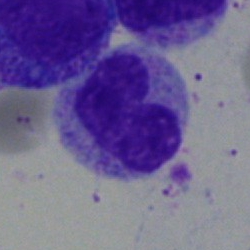Q: Identify the cell.
A: A band-form neutrophil.